Peripheral blood smear · 400 by 400 pixels.
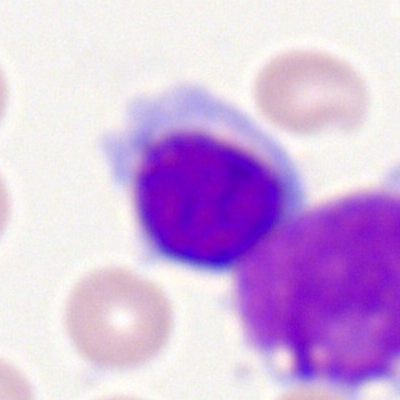 Specimen: peripheral blood smear.
Cell: typical lymphocyte.
Lineage: lymphoid.